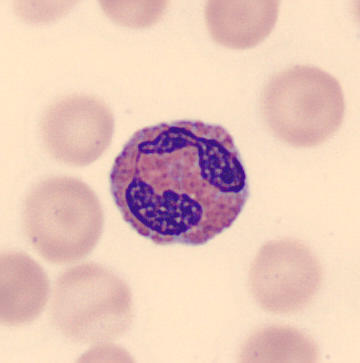 Peripheral blood smear.

Eosinophil.